Bone marrow aspirate smear.
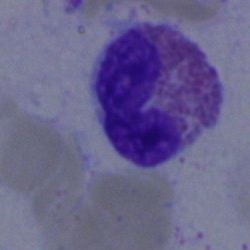
Cell type — eosinophilic granulocyte.